Image size 250×250. Bone marrow smear. Pappenheim-stained.
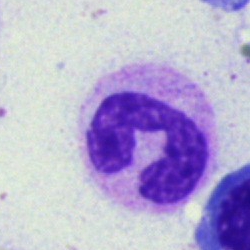 Morphology consistent with a band-form neutrophil.